Bone marrow smear; field centered on one cell; brightfield, 40× oil-immersion objective:
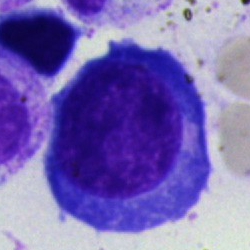
Cell: pronormoblast.